Field centered on one cell · bone marrow aspirate smear · image size 250×250:
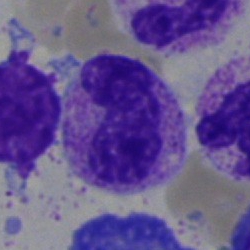Morphology — stab cell.